Bone marrow aspirate smear; MGG-stained.
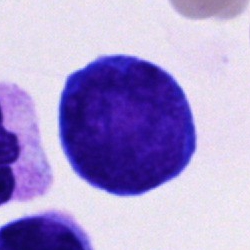 A proerythroblast.